Bone marrow smear; 250 by 250 pixels.
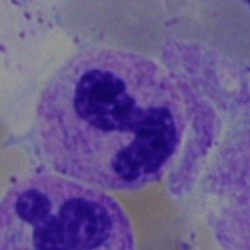
Impression → segmented neutrophil.